Bone marrow smear — 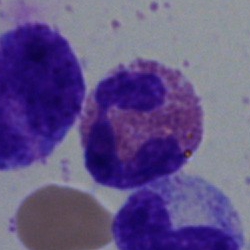
Showing an eosinophil.